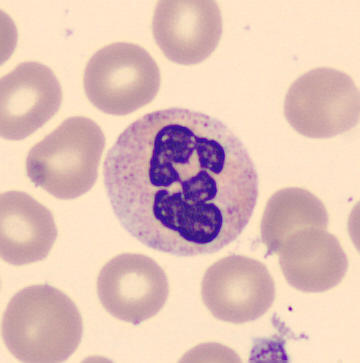The cell shown is a segmented neutrophil. Image: Peripheral blood film · automated cell imaging (CellaVision DM96).